Bone marrow aspirate smear
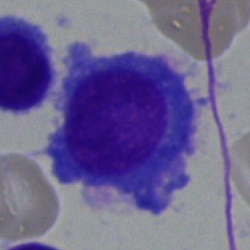
Q: What is shown here?
A: This is a plasmacyte.